Bone marrow smear — 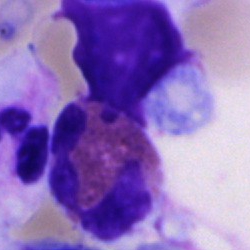

The morphological class is eosinophilic granulocyte.